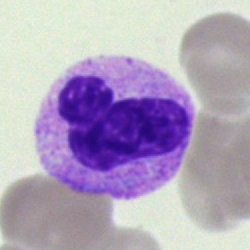

Classification — segmented neutrophil.